Bone marrow aspirate smear
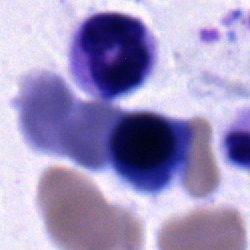 Q: Which cell type is shown here?
A: It is a monocyte.